Bone marrow smear: 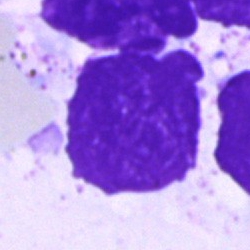Q: What is shown here?
A: An artifact.